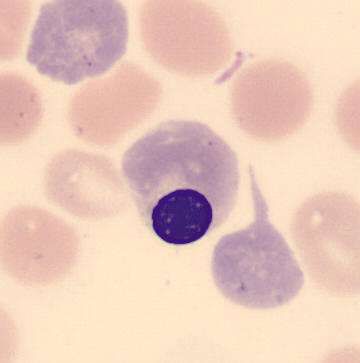 The cell shown is a normoblast. Preparation: Peripheral blood smear.